Bone marrow aspirate smear. Cropped around one cell. Pappenheim-stained — 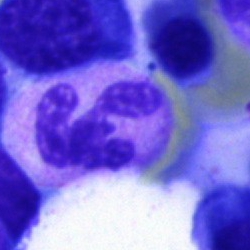

Q: Identify the cell.
A: This is a segmented neutrophil.